250×250. Bone marrow smear. Cell of interest centered in the field — 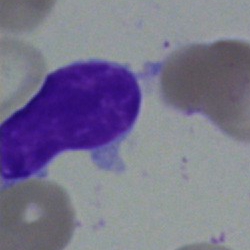
Morphology consistent with a lymphocyte.